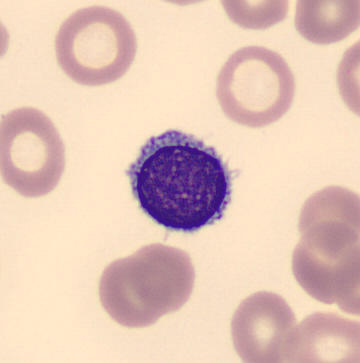

The cell type is lymphocyte.